Bone marrow smear
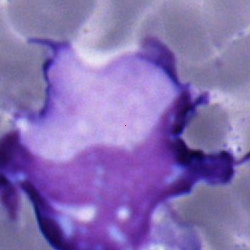

Specimen: bone marrow smear.
Cell: monocyte.
Lineage: myeloid.